Bone marrow aspirate smear
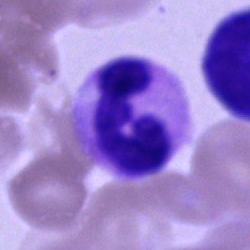

Morphology consistent with a segmented neutrophil.